Single-cell crop. Romanowsky-type stain. Peripheral blood film
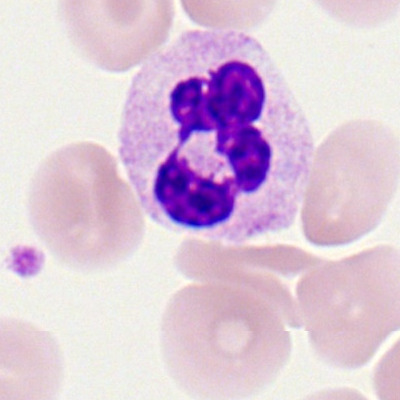Q: What cell is this?
A: This is a segmented neutrophil.